Bone marrow smear: 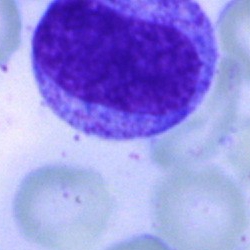 The cell is promyelocyte.